Peripheral blood smear; 400 by 400 pixels.
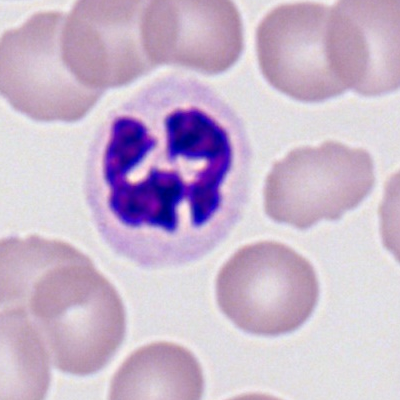The cell is polymorphonuclear neutrophil.